Bone marrow aspirate smear.
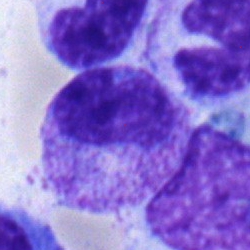
Cell at the center identified as a metamyelocyte.